Bone marrow smear. Image size 250×250 — 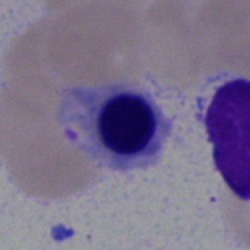Specimen: bone marrow smear.
Cell: nucleated red cell.
Lineage: erythroid.